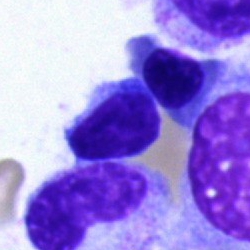

Specimen: bone marrow aspirate smear.
Morphological class: metamyelocyte.
Lineage: myeloid.